Bone marrow aspirate smear; 250×250; cropped around one cell: 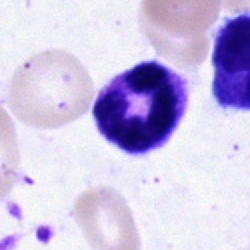The morphological class is polymorphonuclear neutrophil.